250×250. Bone marrow smear
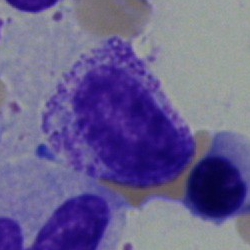
Classification — myelocyte.